Bone marrow smear.
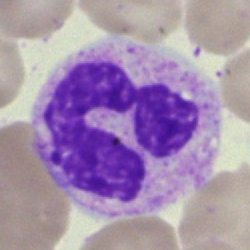Showing a segmented neutrophil.